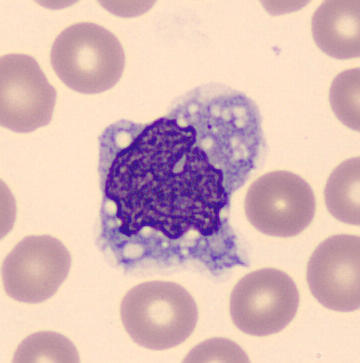

Q: Which cell type is shown here?
A: A monocyte.
Peripheral blood film · May-Grünwald-Giemsa-stained · cell of interest centered in the field.